Bone marrow smear — 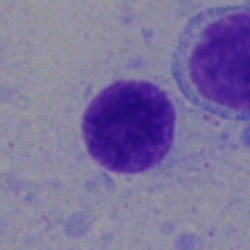
Cell at the center identified as a lymphocyte.